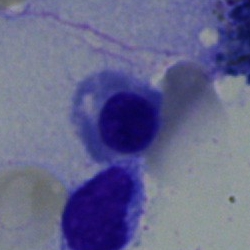 Specimen: bone marrow smear.
Cell: normoblast.
Lineage: erythroid.